May-Grünwald-Giemsa stain. Bone marrow smear — 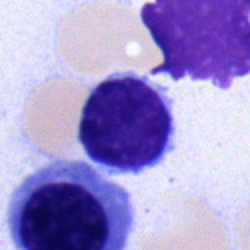{"cell_type": "lymphocyte"}